Bone marrow smear: 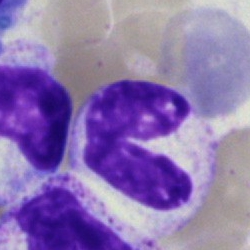

Cell type = segmented neutrophil.